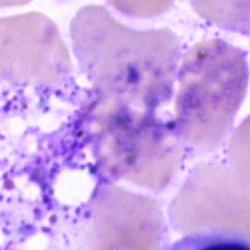

Q: What is shown here?
A: This is an artifact.